Peripheral blood film: 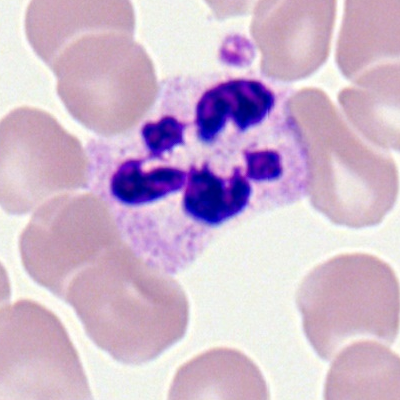

Classification: neutrophil (segmented).